Bone marrow aspirate smear
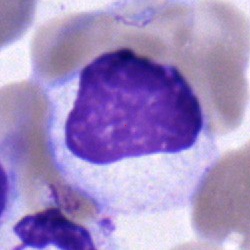
The cell type is myelocyte.